Bone marrow aspirate smear:
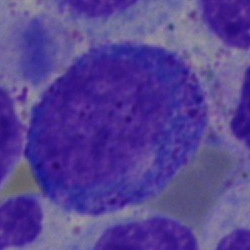Cell — progranulocyte.